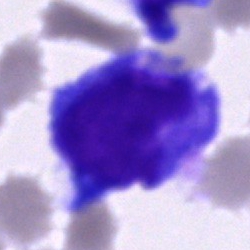
Morphology — blast.